Bone marrow aspirate smear.
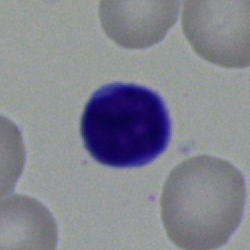
Specimen: bone marrow aspirate smear.
Morphological class: lymphocyte.